Brightfield, 100× oil-immersion objective · peripheral blood smear · cell of interest centered in the field — 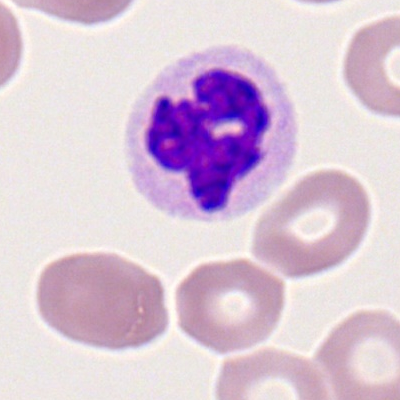

Cell — polymorphonuclear neutrophil.